Bone marrow smear · brightfield microscopy, 40× oil immersion: 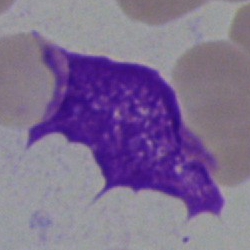
An artifact.